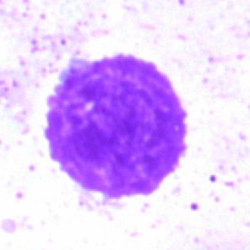
Cell type = artefact.